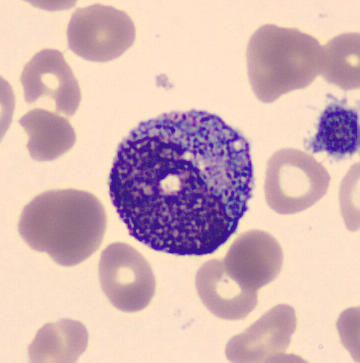Classification = promyelocyte.